Bone marrow aspirate smear. May-Grünwald-Giemsa stain. 250×250.
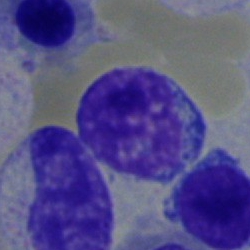
The cell shown is a lymphocyte.